Peripheral blood smear
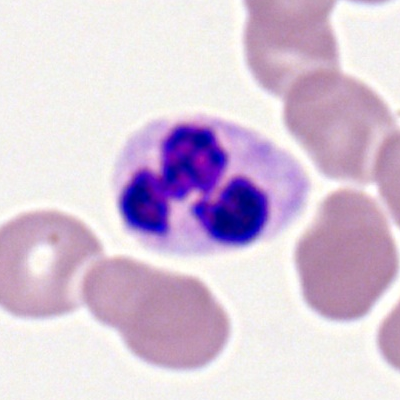

The classification is segmented neutrophil.